Bone marrow aspirate smear:
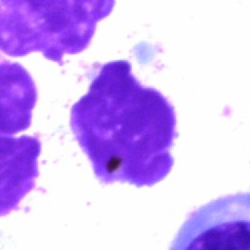 Morphology consistent with an artefact.